Bone marrow smear: 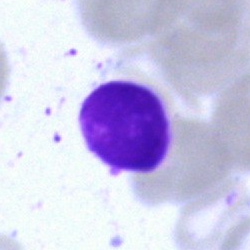Cell at the center identified as an artifact.